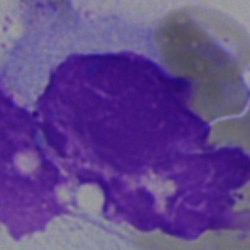

Q: What is shown here?
A: This is an artifact.